Bone marrow aspirate smear
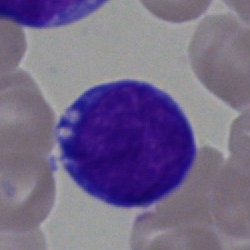 Morphological class: blast.